Bone marrow smear
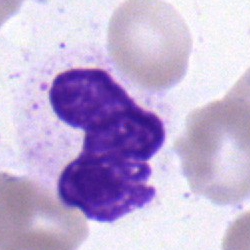

Cell type = band neutrophil.